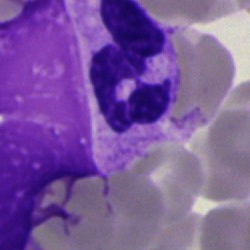 The cell is polymorphonuclear neutrophil.